40× objective, oil immersion; bone marrow smear: 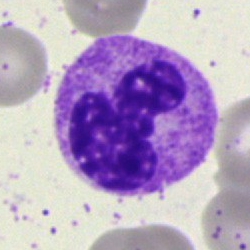
This is a neutrophil (segmented).